Bone marrow aspirate smear · Pappenheim-stained:
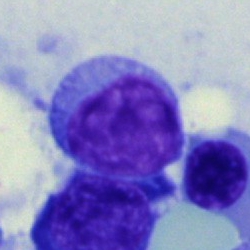

Specimen: bone marrow aspirate smear.
Cell: lymphocyte.